250×250 px · bone marrow smear · MGG-stained:
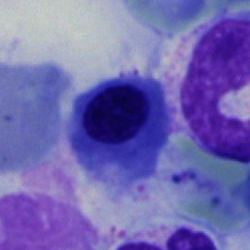 Showing a nucleated red cell.